Cropped around one cell · bone marrow aspirate smear
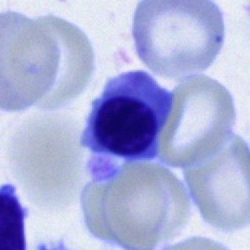 Q: What is the morphological classification of this cell?
A: Nucleated red blood cell.